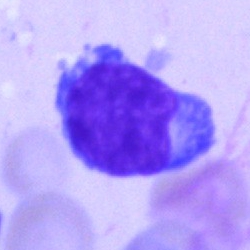Bone marrow smear showing a lymphocyte.